40× objective, oil immersion; bone marrow aspirate smear: 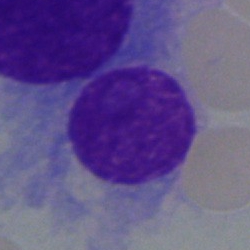Cell = plasmacyte.